Cropped around one cell. Bone marrow aspirate smear: 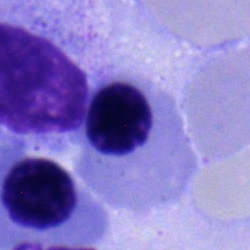Morphology — nucleated red cell.